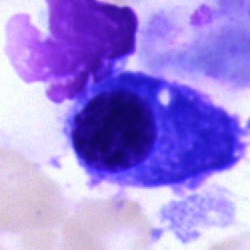

Q: What cell is this?
A: This is a plasmacyte.